Bone marrow smear; single-cell crop: 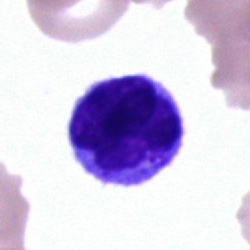
The morphological class is lymphocyte.